Bone marrow smear — 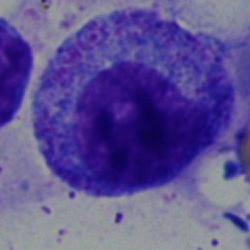 This is a progranulocyte.